Bone marrow smear.
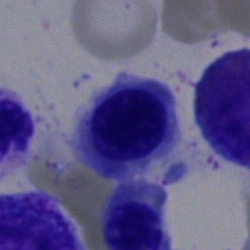Specimen: bone marrow smear.
Classification: normoblast.